Peripheral blood film; cropped around one cell.
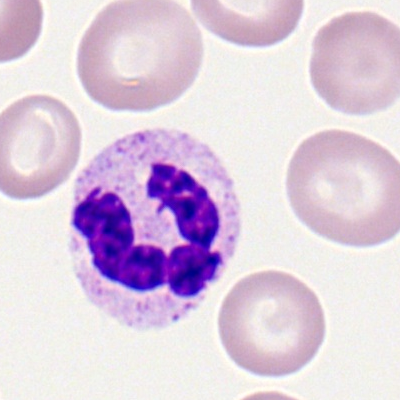

Neutrophil (segmented).